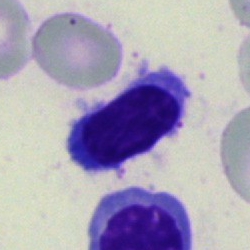

Showing a lymphocyte.